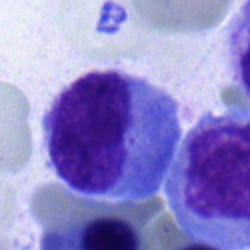

Cell — monocyte.